Bone marrow smear — 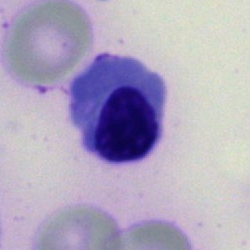Specimen: bone marrow smear.
Classification: nucleated red blood cell.